Bone marrow smear: 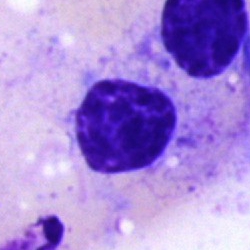

Morphological class: artefact.